Bone marrow aspirate smear. Brightfield, 40× oil-immersion objective. Single-cell crop.
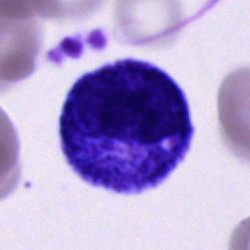 Cell at the center identified as a promyelocyte.